Single-cell crop. 250 by 250 pixels. Bone marrow aspirate smear:
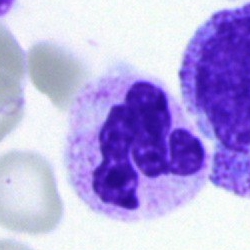

Polymorphonuclear neutrophil.